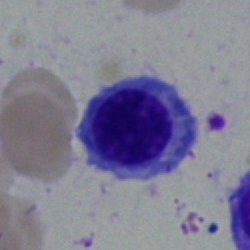

Nucleated red blood cell.